Cell of interest centered in the field. May-Grünwald-Giemsa stain. Bone marrow smear.
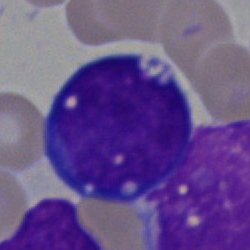

Impression — blast.